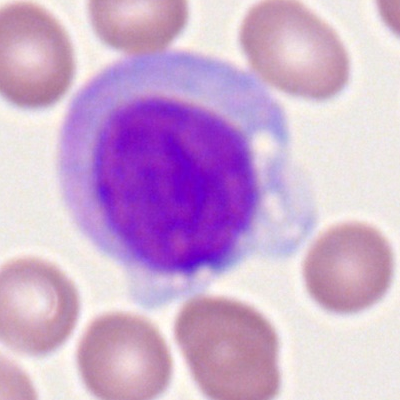

Q: What cell is this?
A: It is a myeloid blast.